Bone marrow smear.
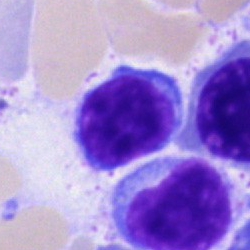 Morphological class — lymphocyte.